Bone marrow aspirate smear · 40× objective, oil immersion.
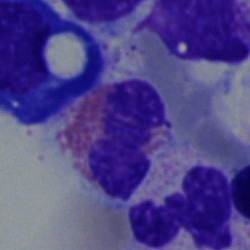

Morphology — eosinophilic granulocyte.